Peripheral blood film: 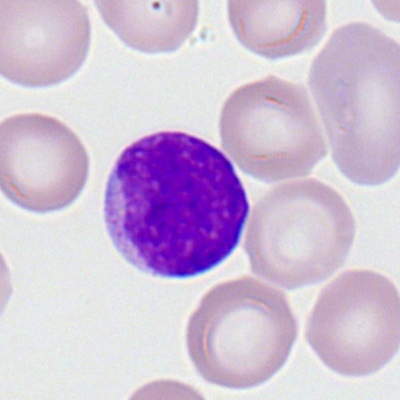 The cell shown is a myeloid blast.